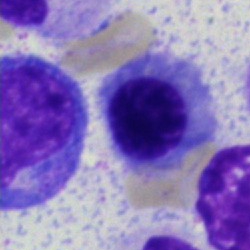Normoblast.